Bone marrow smear: 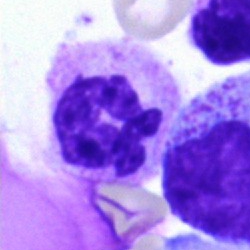The morphological class is neutrophil (segmented).